Peripheral blood smear
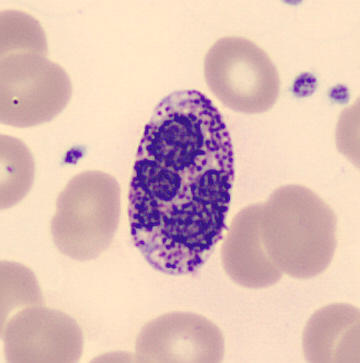Showing a basophilic granulocyte.